Bone marrow aspirate smear. Cell of interest centered in the field.
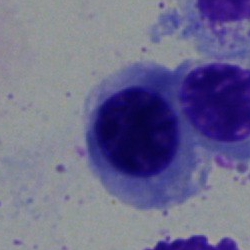Cell type = erythroblast.